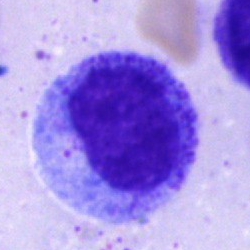

Classification = progranulocyte.